Cropped around one cell · bone marrow aspirate smear · May-Grünwald-Giemsa/Pappenheim stain — 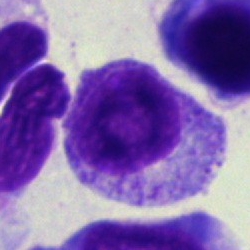

Cell at the center identified as a myelocyte.